Cell of interest centered in the field · Romanowsky-stained · peripheral blood smear.
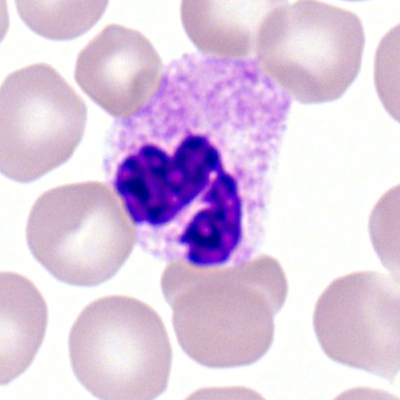{"cell_type": "segmented neutrophil", "lineage": "myeloid"}